Bone marrow aspirate smear; May-Grünwald-Giemsa stain; brightfield, 40× oil-immersion objective: 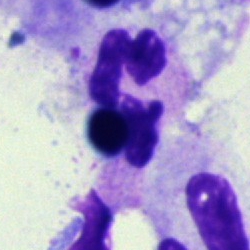

Showing a segmented neutrophil.